250 by 250 pixels. Bone marrow aspirate smear:
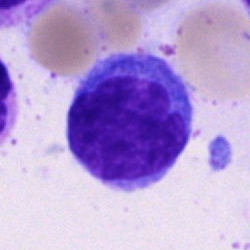 Morphology consistent with a lymphocyte.